Bone marrow smear.
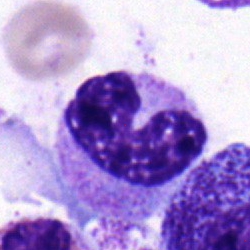

The cell is neutrophil (band).